Bone marrow aspirate smear — 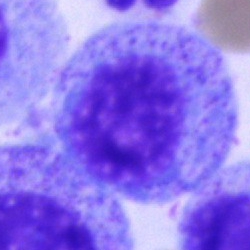
Morphology consistent with a progranulocyte.